Bone marrow smear; Pappenheim-stained.
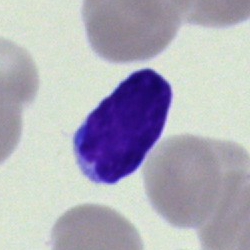Q: What is shown here?
A: It is a lymphocyte.